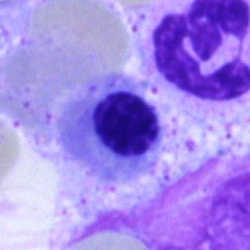 Morphological class = nucleated red cell.